Bone marrow smear — 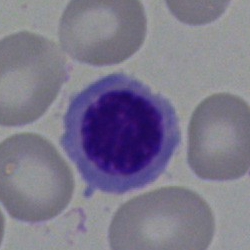Classification: normoblast.